Bone marrow aspirate smear.
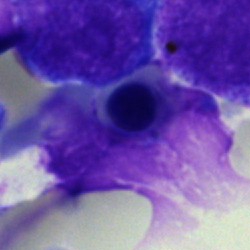 Artefact.